Bone marrow smear:
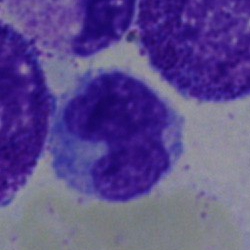 Classification = monocyte.